Bone marrow smear:
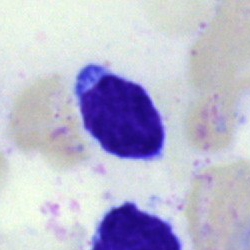
Cell at the center identified as a lymphocyte.